May-Grünwald-Giemsa/Pappenheim stain; cell of interest centered in the field; bone marrow aspirate smear: 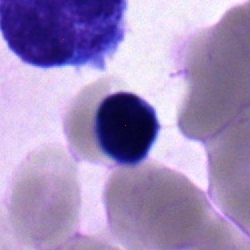
This is a normoblast.